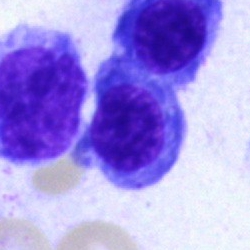
Q: What cell is this?
A: This is an erythroblast.